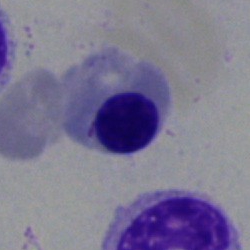

Specimen: bone marrow smear.
Cell type: normoblast.